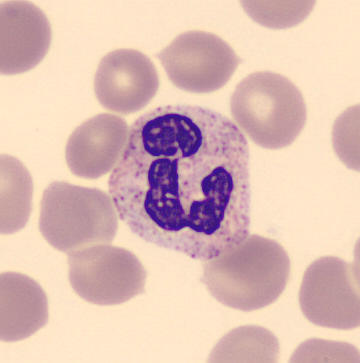

Polymorphonuclear neutrophil. Image: MGG-stained · 360×363 · peripheral blood film.